Bone marrow smear:
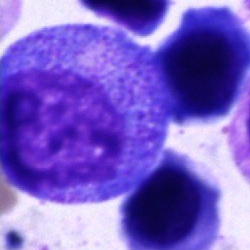The morphological class is progranulocyte.